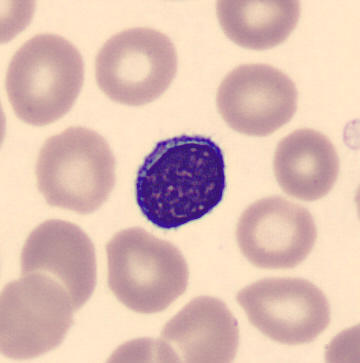Cell type = lymphocyte.